Bone marrow smear · 250×250 — 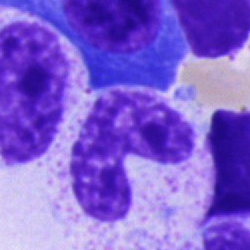This is a band neutrophil.